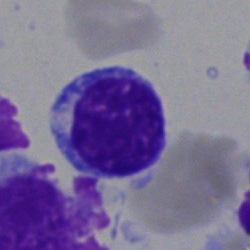

Q: Identify the cell.
A: Lymphocyte.